Bone marrow aspirate smear · brightfield, 40× oil-immersion objective
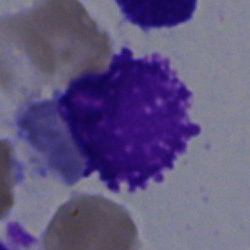Q: What is shown here?
A: An artefact.